Bone marrow smear — 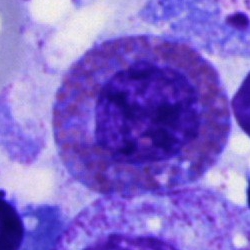
Q: What is the morphological classification of this cell?
A: An eosinophilic granulocyte.